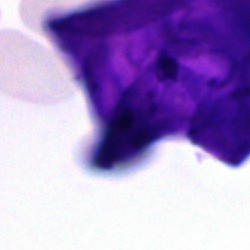Q: What is shown here?
A: This is an artefact.